40× oil immersion. Bone marrow smear. Image size 250×250:
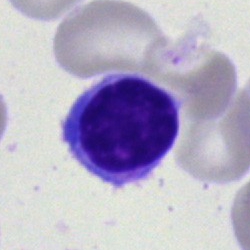A lymphocyte.